Brightfield, 40× oil-immersion objective; bone marrow aspirate smear:
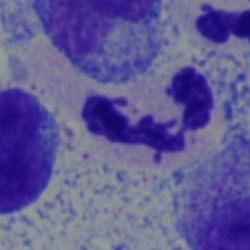

Specimen: bone marrow aspirate smear.
Morphological class: polymorphonuclear neutrophil.